Single-cell crop; peripheral blood smear: 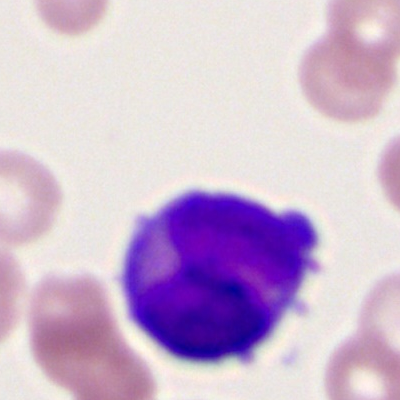 Cell: myeloblast.